Brightfield microscopy, 40× oil immersion. Bone marrow aspirate smear. Pappenheim-stained:
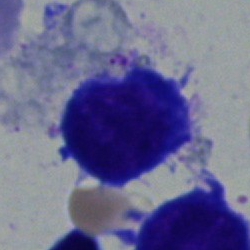 Q: What cell is this?
A: A normoblast.